Bone marrow smear; brightfield, 40× oil-immersion objective; field centered on one cell
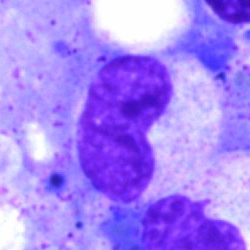
Showing a neutrophil (band).